Bone marrow aspirate smear
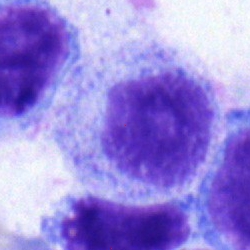 Cell at the center identified as a myelocyte.